Bone marrow aspirate smear: 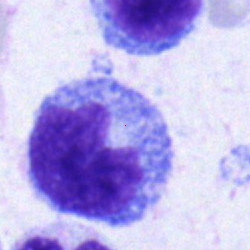

Q: What is shown here?
A: It is a monocyte.